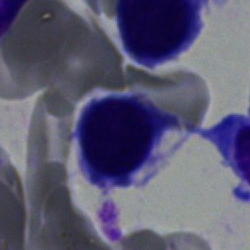
Bone marrow smear showing an erythroblast.